Bone marrow smear:
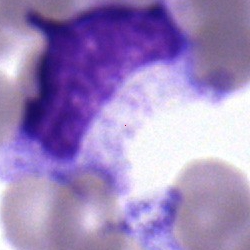
Morphology consistent with a myelocyte.